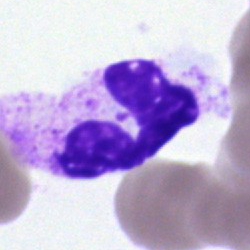
Specimen: bone marrow smear.
Morphological class: neutrophil (segmented).
Lineage: myeloid.